Bone marrow smear: 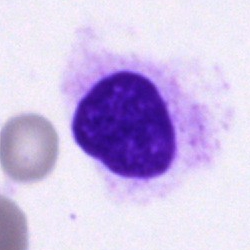
Classification: artefact.